Peripheral blood smear.
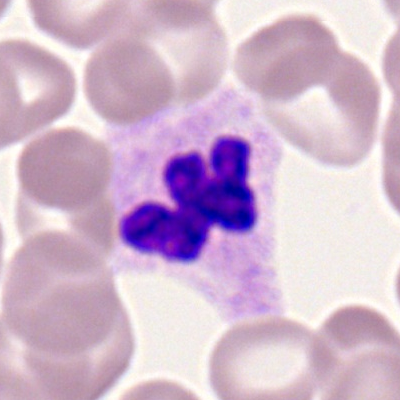This is a segmented neutrophil.